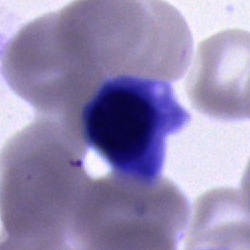Artifact.